Bone marrow smear: 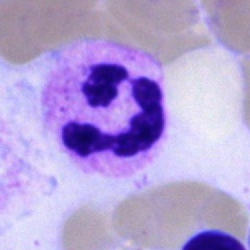
Q: Which cell type is shown here?
A: This is a segmented neutrophil.